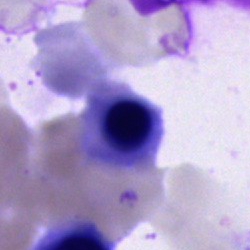
Morphology — normoblast.